Bone marrow aspirate smear.
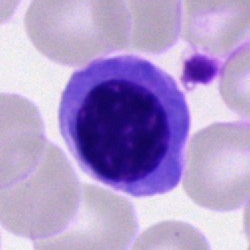 Cell: erythroblast.